250 by 250 pixels. Bone marrow smear:
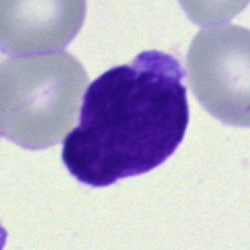 Q: Identify the cell.
A: This is a blast.